Cropped around one cell. May-Grünwald-Giemsa/Pappenheim stain. Bone marrow aspirate smear
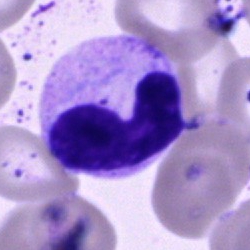 A band-form neutrophil.